Bone marrow aspirate smear — 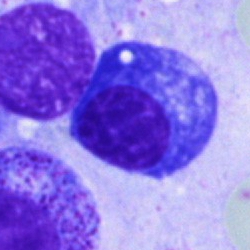Classification: plasmacyte.